Peripheral blood film
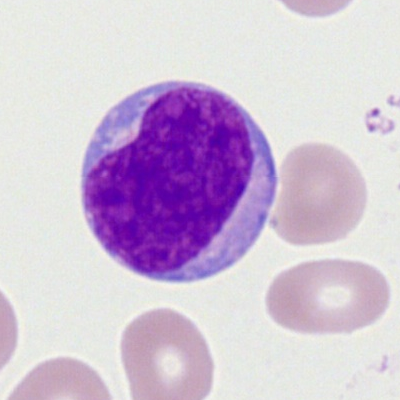

Classification: myeloid blast.